Peripheral blood smear.
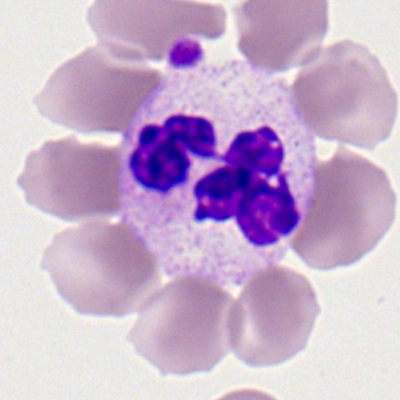
Q: What type of cell is this?
A: This is a segmented neutrophil.